Peripheral blood film. Single-cell crop:
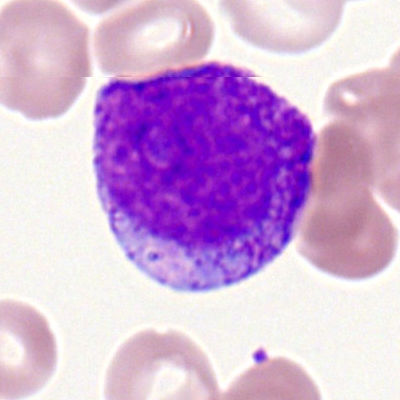

Morphological class — promyelocyte.